Bone marrow aspirate smear; cell of interest centered in the field.
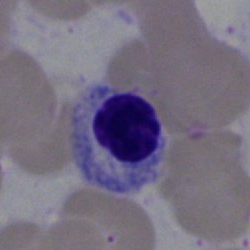
Classification: nucleated red cell.